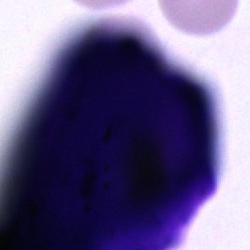

Artefact.